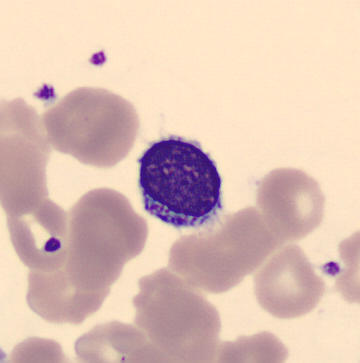

The morphological class is lymphocyte.

Peripheral blood film · CellaVision DM96 digital cell image · MGG-stained.